Bone marrow aspirate smear.
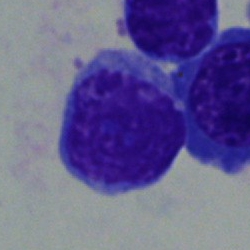

Q: What cell is this?
A: Lymphocyte.